Brightfield, 40× oil-immersion objective. Field centered on one cell. Bone marrow smear — 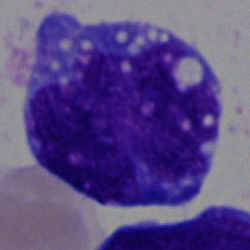

Impression — blast.